Bone marrow aspirate smear · brightfield microscopy, 40× oil immersion.
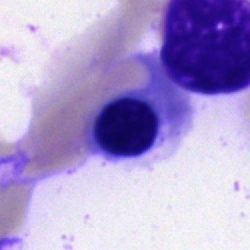Q: Identify the cell.
A: Erythroblast.